250×250 · bone marrow smear
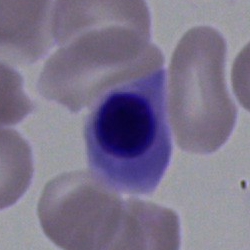Cell — erythroblast.